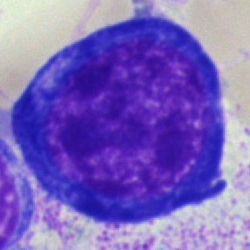

Morphology → proerythroblast.